Bone marrow aspirate smear:
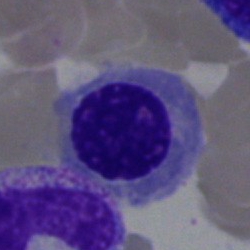Morphology → nucleated red cell.